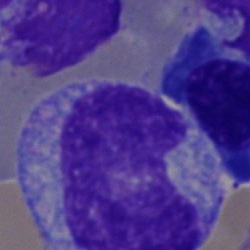

Specimen: bone marrow smear.
Classification: metamyelocyte.
Lineage: myeloid.